250 by 250 pixels; bone marrow smear
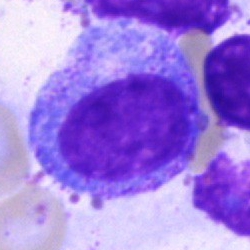The cell shown is a promyelocyte.